Bone marrow aspirate smear:
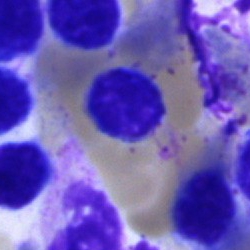

Morphology — artefact.